Bone marrow aspirate smear: 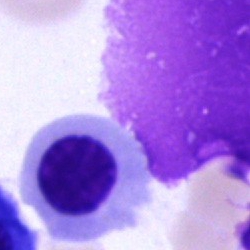

Specimen: bone marrow smear.
Classification: erythroblast.